Bone marrow smear.
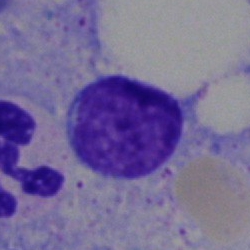 Impression → lymphocyte.